Bone marrow aspirate smear; 40× oil immersion:
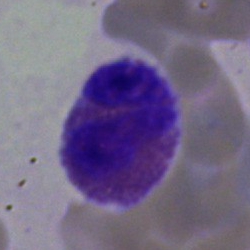

Specimen: bone marrow smear.
Cell type: eosinophil.
Lineage: myeloid.